Bone marrow aspirate smear
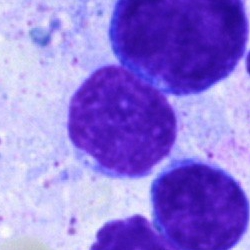
Q: Identify the cell.
A: It is a lymphocyte.